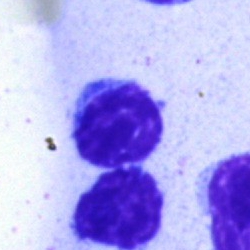 Q: Identify the cell.
A: A lymphocyte.